Bone marrow aspirate smear — 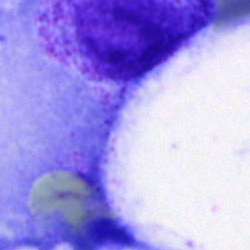 Cell — artefact.